Bone marrow aspirate smear.
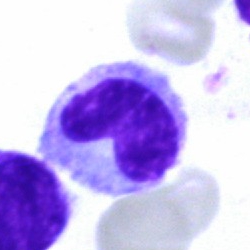

Q: What is the morphological classification of this cell?
A: This is a stab cell.